Single-cell crop; brightfield microscopy, 40× oil immersion; bone marrow aspirate smear: 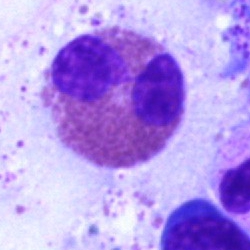

Q: What is the morphological classification of this cell?
A: Eosinophilic granulocyte.